Brightfield, 40× oil-immersion objective. Field centered on one cell. Bone marrow smear: 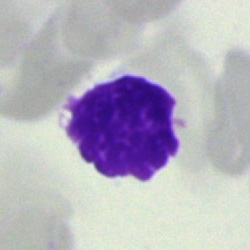 Impression → artefact.